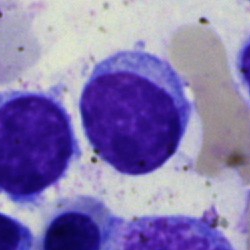

Q: Identify the cell.
A: Lymphocyte.